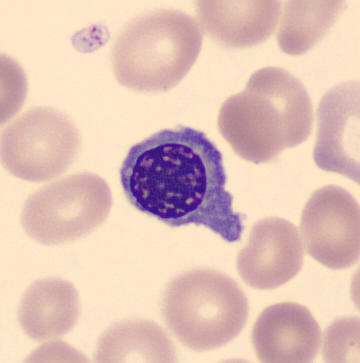

Specimen: peripheral blood film.
Cell type: nucleated red cell.
Lineage: erythroid.